Bone marrow aspirate smear. Brightfield, 40× oil-immersion objective. May-Grünwald-Giemsa/Pappenheim stain.
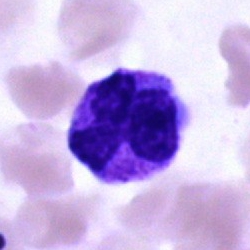

{"cell_type": "polymorphonuclear neutrophil"}